Bone marrow smear: 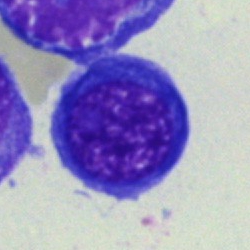
Specimen: bone marrow aspirate smear.
Cell type: erythroblast.